Bone marrow aspirate smear. 40× objective, oil immersion.
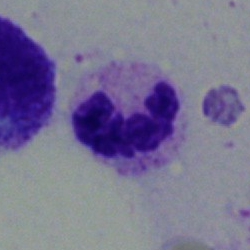 Cell at the center identified as a segmented neutrophil.